Field centered on one cell. Bone marrow smear: 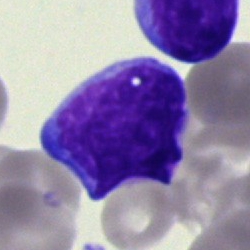

This is a blast.